MGG-stained. Bone marrow smear
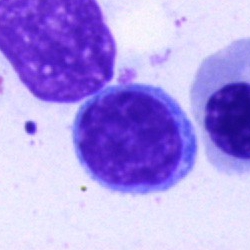

Morphological class: lymphocyte.